Bone marrow smear; 250×250 px; 40× objective, oil immersion.
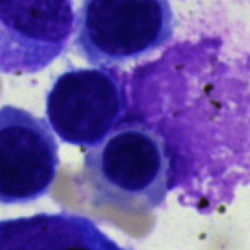 Cell: erythroblast.